Cropped around one cell · 40× objective, oil immersion · bone marrow aspirate smear
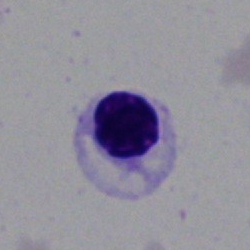
Morphology — erythroblast.